Bone marrow aspirate smear:
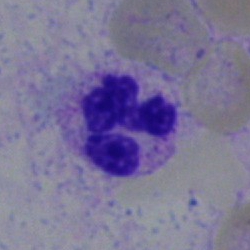

Neutrophil (segmented).